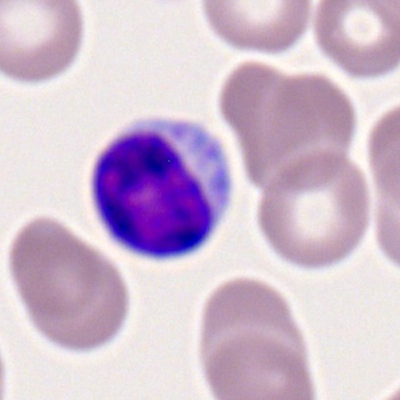 {"cell_type": "lymphocyte", "lineage": "lymphoid"}